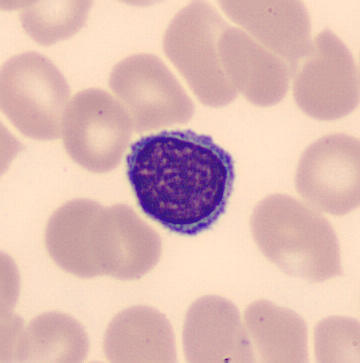
Preparation: Peripheral blood film. Cell at the center identified as a lymphocyte.